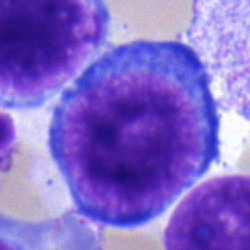
This is a pronormoblast.